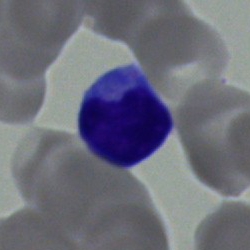 Bone marrow smear showing a lymphocyte.